Bone marrow smear. Cell of interest centered in the field
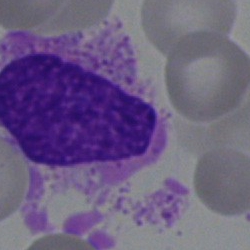
An artifact.